Bone marrow smear; May-Grünwald-Giemsa/Pappenheim stain.
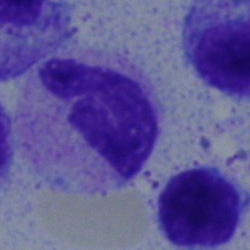

{"cell_type": "band neutrophil"}